Bone marrow smear
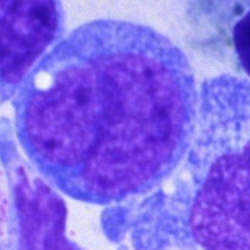

Morphological class — blast.